Bone marrow aspirate smear: 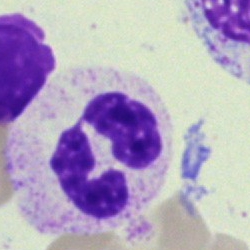 Specimen: bone marrow smear.
Classification: segmented neutrophil.
Lineage: myeloid.